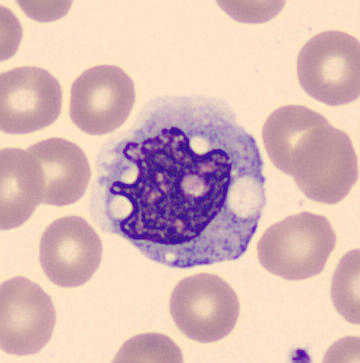
Acquisition: Imaged on a CellaVision DM96 analyser · peripheral blood smear · 360 by 363 pixels.
Classification — monocyte.